Bone marrow aspirate smear:
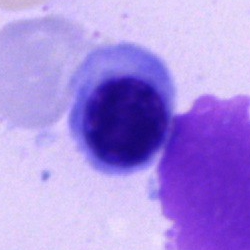 Cell = normoblast.